Bone marrow smear — 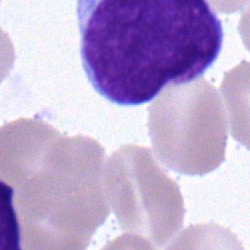This is a blast.